Bone marrow smear: 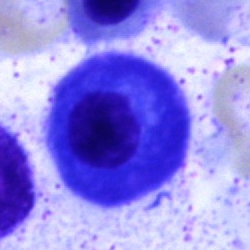

Morphology consistent with a plasmacyte.